Bone marrow aspirate smear: 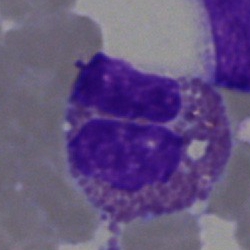

The cell shown is an eosinophilic granulocyte.